Field centered on one cell; bone marrow aspirate smear: 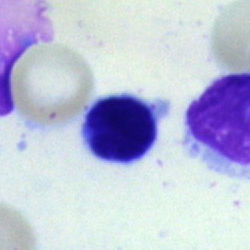

Q: What is the morphological classification of this cell?
A: Lymphocyte.